250×250 px · bone marrow aspirate smear
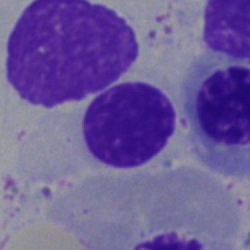

This is an artefact.